Image size 250×250 · bone marrow smear · MGG-stained.
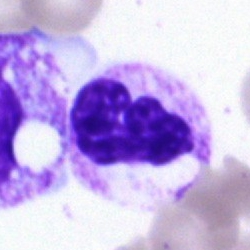 Q: Which cell type is shown here?
A: Neutrophil (segmented).